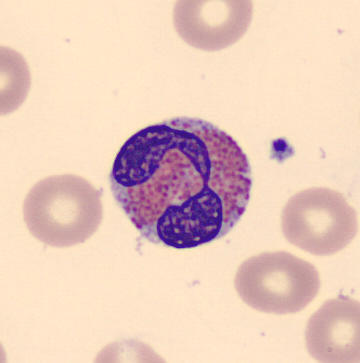
Classification = eosinophilic granulocyte.
Acquisition: Cell of interest centered in the field · peripheral blood smear.